Bone marrow smear — 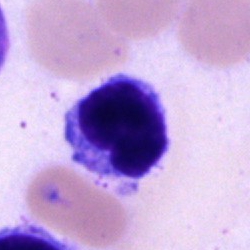

Q: Which cell type is shown here?
A: This is a lymphocyte.